Bone marrow smear.
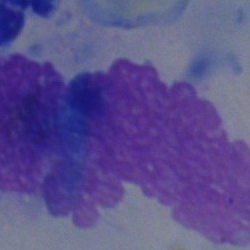 Q: What is shown here?
A: An artifact.